Peripheral blood film: 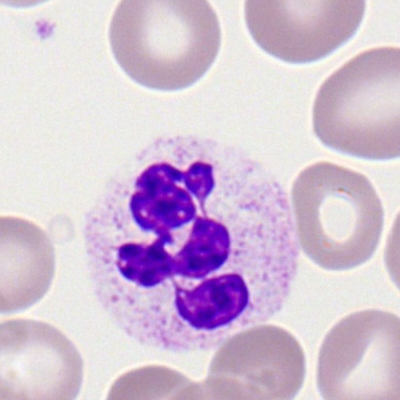 Cell at the center identified as a segmented neutrophil.